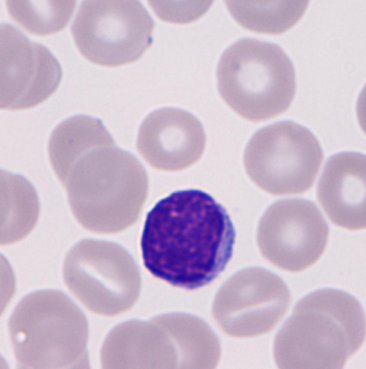 {"cell_type": "lymphocyte"}